Bone marrow aspirate smear.
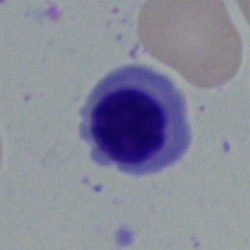 The cell type is nucleated red cell.